Peripheral blood film
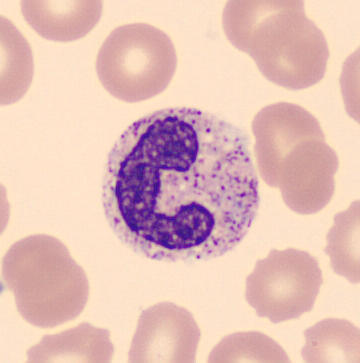
The cell is band-form neutrophil.